Single-cell crop; bone marrow smear:
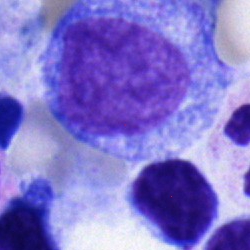 Impression → progranulocyte.